250×250 px. Bone marrow smear. Brightfield microscopy, 40× oil immersion
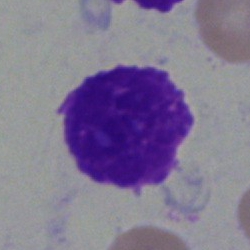{"cell_type": "artefact"}